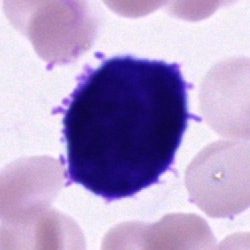 Morphology → unidentifiable cell.